May-Grünwald-Giemsa/Pappenheim stain. Bone marrow smear
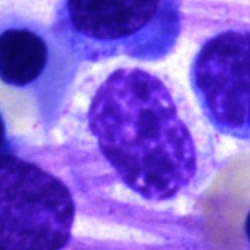The cell type is myelocyte.